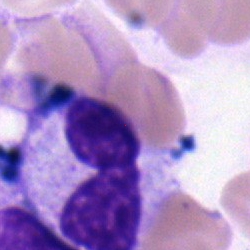

Impression — neutrophil (segmented).